Peripheral blood film — 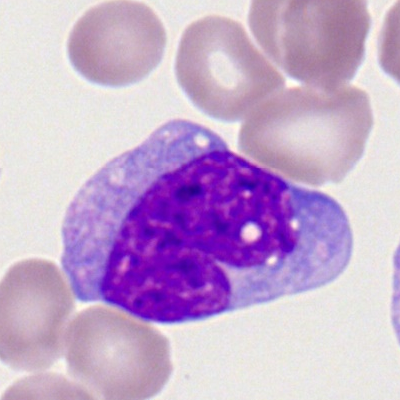

Q: What is shown here?
A: This is a monocyte.